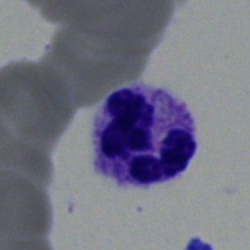Classification — neutrophil (segmented).